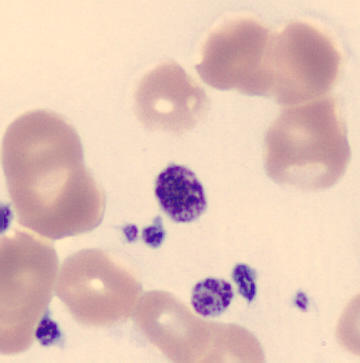
Showing a platelet (thrombocyte).
Image: Peripheral blood film.